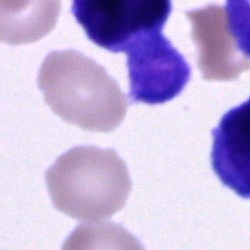 Cell type — unidentifiable cell.